Bone marrow smear: 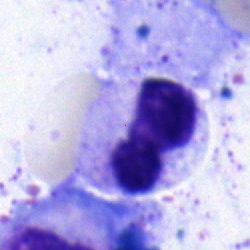

A band-form neutrophil.